Bone marrow aspirate smear; image size 250×250: 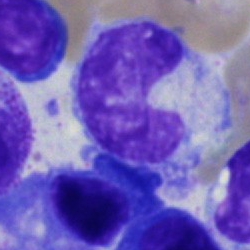Band neutrophil.